Bone marrow smear
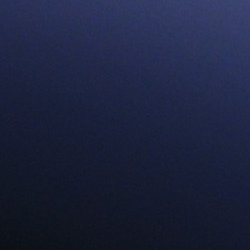Classification = artefact.